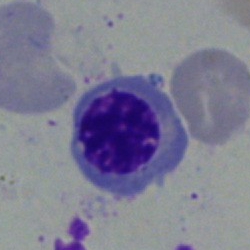
Cell type = nucleated red blood cell.